Peripheral blood smear
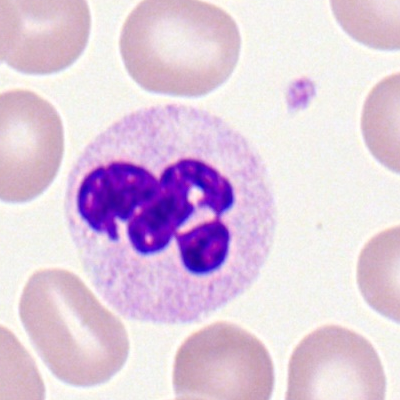

Classification = polymorphonuclear neutrophil.